Bone marrow smear:
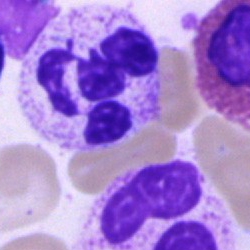 Segmented neutrophil.